Bone marrow aspirate smear:
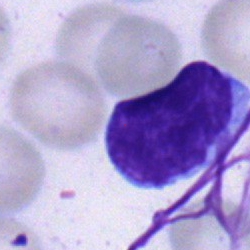
Cell at the center identified as a lymphocyte.